Cell of interest centered in the field. May-Grünwald-Giemsa-stained. Peripheral blood film:
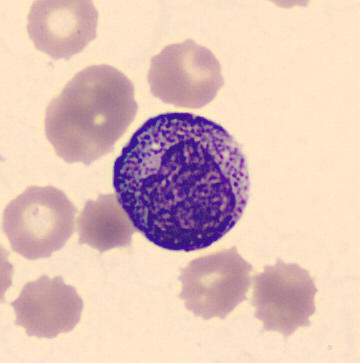

Specimen: peripheral blood film.
Cell type: metamyelocyte.